Bone marrow smear — 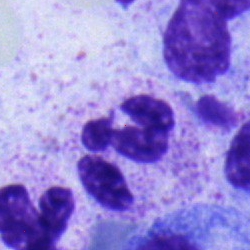

Neutrophil (segmented).